Pappenheim-stained. Bone marrow aspirate smear:
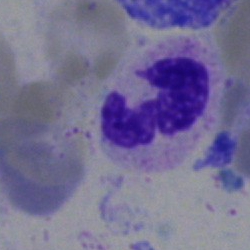
{"cell_type": "polymorphonuclear neutrophil", "lineage": "myeloid"}